Bone marrow smear
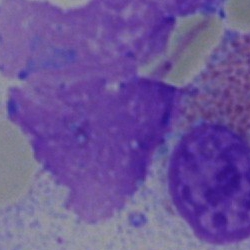 Q: What is shown here?
A: Artefact.